Brightfield, 40× oil-immersion objective · single-cell crop · bone marrow aspirate smear
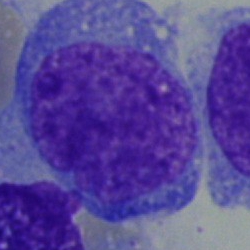 Impression → blast.